Bone marrow aspirate smear. May-Grünwald-Giemsa/Pappenheim stain.
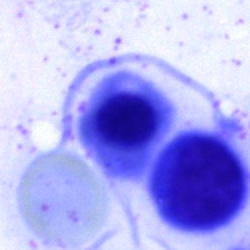Showing a nucleated red cell.